Bone marrow aspirate smear.
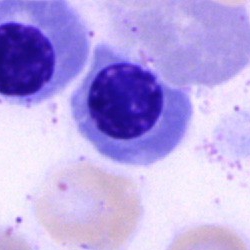 Morphology — normoblast.